Bone marrow aspirate smear. 250×250. Cropped around one cell: 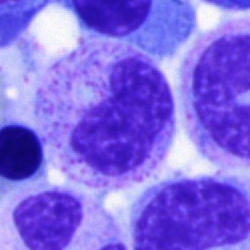 Q: What type of cell is this?
A: A band-form neutrophil.